Bone marrow smear: 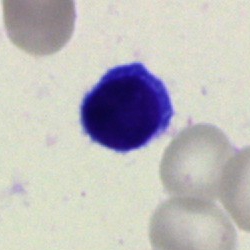

Q: What type of cell is this?
A: It is a lymphocyte.